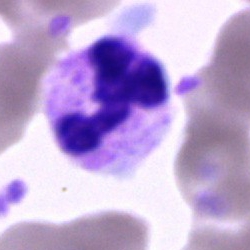

Q: What cell is this?
A: This is a polymorphonuclear neutrophil.